Bone marrow smear · 40× oil immersion:
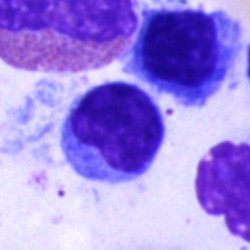
Cell type = lymphocyte.